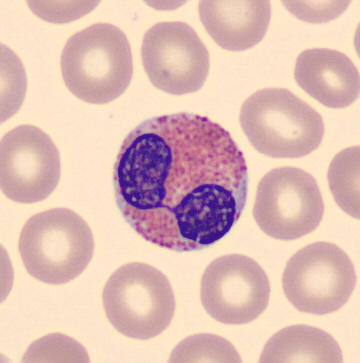The classification is eosinophilic granulocyte.

Acquisition: Single-cell crop. Peripheral blood film.